Bone marrow aspirate smear — 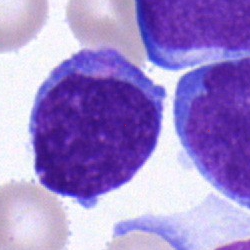

Impression → blast.